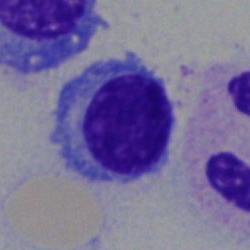Specimen: bone marrow smear.
Cell type: plasma cell.
Lineage: lymphoid.